Bone marrow aspirate smear — 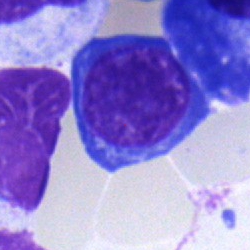Morphology consistent with an erythroblast.